400 by 400 pixels. Peripheral blood film: 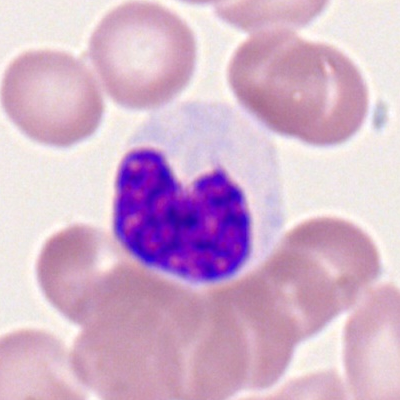Cell — neutrophil (band).